Bone marrow aspirate smear. 250 by 250 pixels — 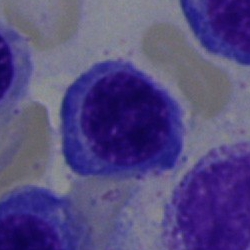Classification: normoblast.